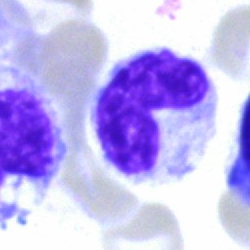
Cell at the center identified as a neutrophil (band).